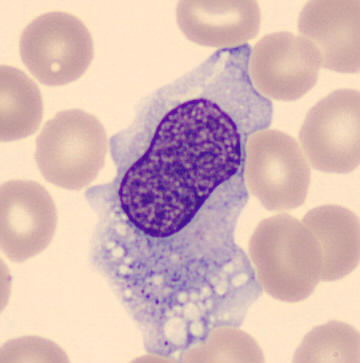
Morphological class — monocyte.